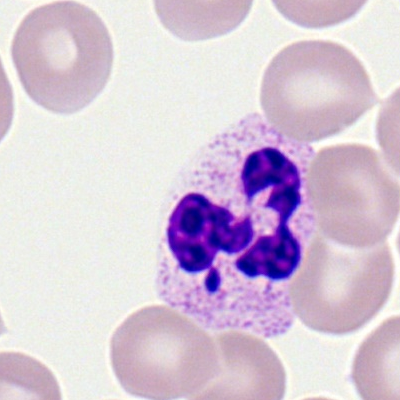The cell shown is a polymorphonuclear neutrophil.